Image size 250×250 · bone marrow smear: 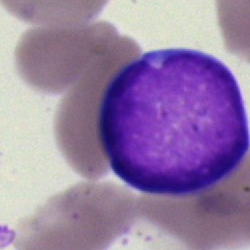

Q: Which cell type is shown here?
A: This is a blast.